Brightfield, 40× oil-immersion objective; 250×250 px; bone marrow aspirate smear
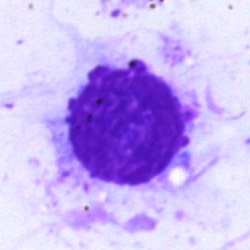
Morphological class: artefact.